Bone marrow aspirate smear: 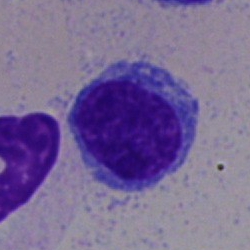 Classification: lymphocyte.